Bone marrow smear
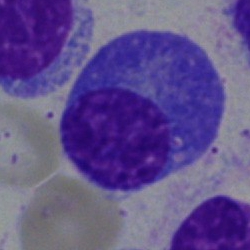Morphological class = plasmacyte.